May-Grünwald-Giemsa/Pappenheim stain · bone marrow aspirate smear — 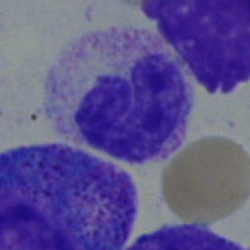

Q: What type of cell is this?
A: Metamyelocyte.